Bone marrow aspirate smear; MGG-stained.
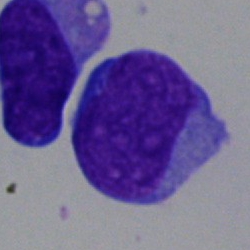Morphology consistent with a blast cell.